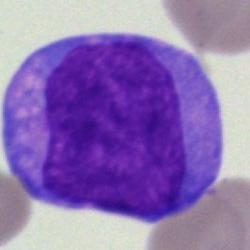 Morphology → blast.